Bone marrow smear. 250×250 px:
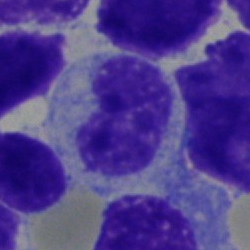 Classification: band-form neutrophil.